Single-cell crop. Bone marrow smear — 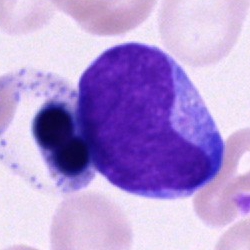Specimen: bone marrow aspirate smear.
Morphological class: blast.